Bone marrow aspirate smear:
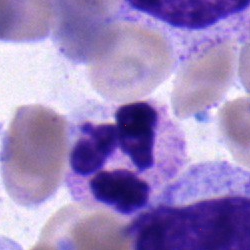
Impression — polymorphonuclear neutrophil.